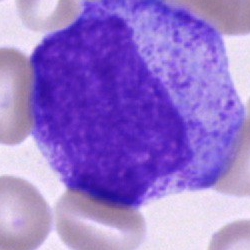

Classification = promyelocyte.